Bone marrow smear · May-Grünwald-Giemsa/Pappenheim stain:
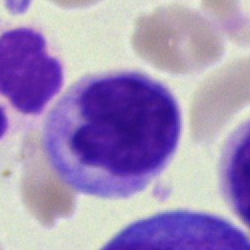
Q: What is shown here?
A: This is a progranulocyte.